Bone marrow smear:
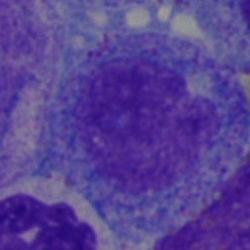 A promyelocyte.